Bone marrow aspirate smear.
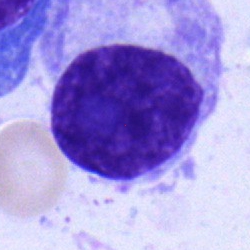Cell type — plasmacyte.